Bone marrow aspirate smear; 250×250 px: 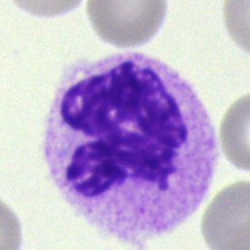
Cell at the center identified as a polymorphonuclear neutrophil.